May-Grünwald-Giemsa stain · bone marrow smear:
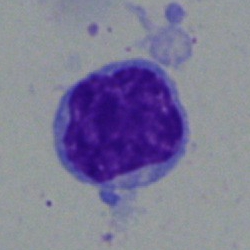 Showing a lymphocyte.